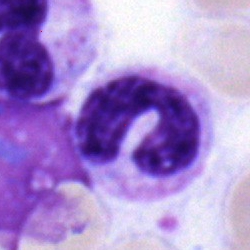

A band-form neutrophil on a bone marrow smear.